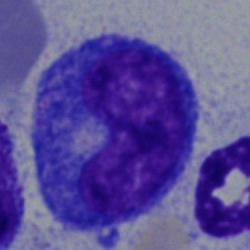The cell is progranulocyte.